Bone marrow smear
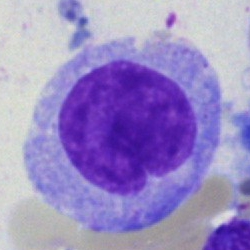
Monocyte.